Peripheral blood smear: 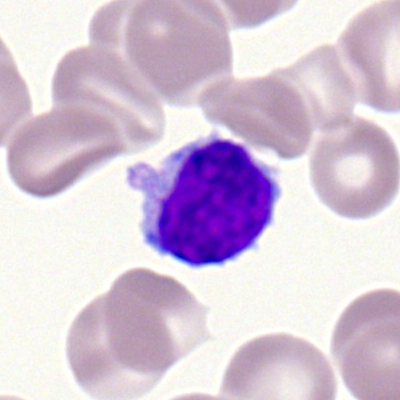 Specimen: peripheral blood film.
Classification: typical lymphocyte.
Lineage: lymphoid.